Bone marrow aspirate smear: 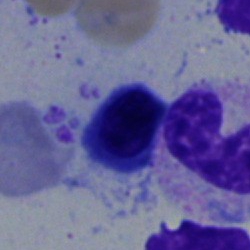 Q: What is the morphological classification of this cell?
A: A normoblast.